Cropped around one cell. Bone marrow aspirate smear.
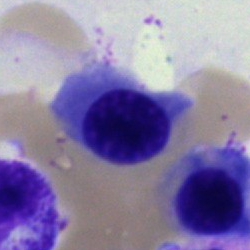 Morphological class = erythroblast.